Bone marrow smear — 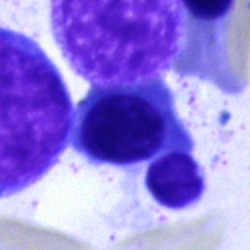

Q: What type of cell is this?
A: This is a normoblast.